Bone marrow aspirate smear
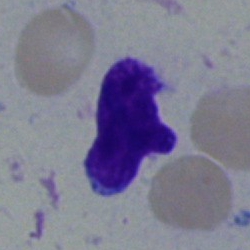
Classification: blast.